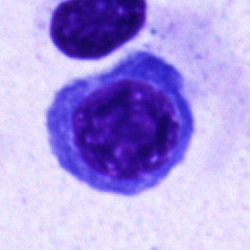{"cell_type": "normoblast", "lineage": "erythroid"}